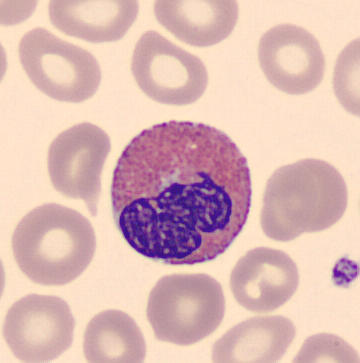Image: 360×363 px. Peripheral blood smear. Cell at the center identified as an eosinophil.